Peripheral blood smear: 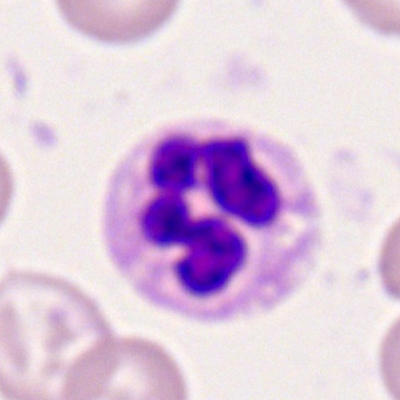
Cell = neutrophil (segmented).